Bone marrow smear; cropped around one cell; May-Grünwald-Giemsa stain:
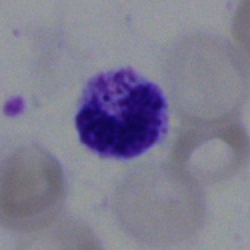

This is a band neutrophil.